Cropped around one cell; bone marrow smear; 250 by 250 pixels — 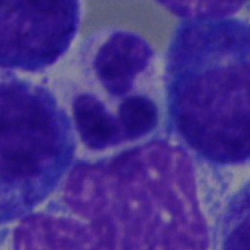Morphological class = neutrophil (segmented).